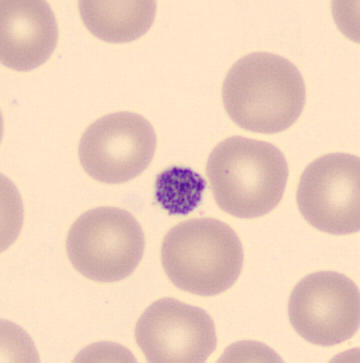
Impression → thrombocyte. CellaVision DM96 digital cell image · peripheral blood film.